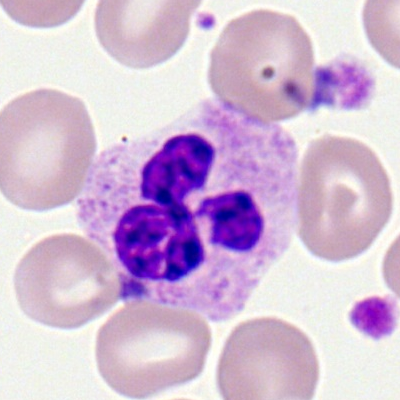Specimen: peripheral blood film.
Classification: segmented neutrophil.